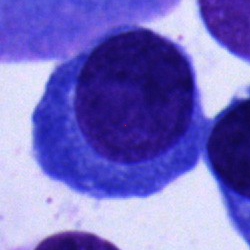 Q: What type of cell is this?
A: This is a plasma cell.